Bone marrow smear; 250×250 px.
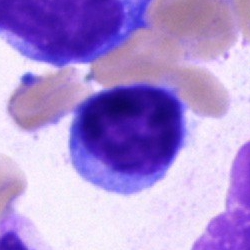
Morphological class — lymphocyte.